Bone marrow smear. Cropped around one cell:
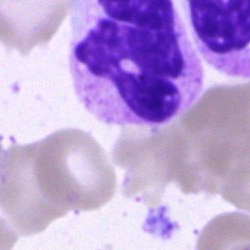{"cell_type": "polymorphonuclear neutrophil"}